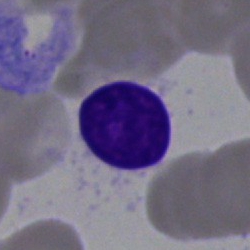A lymphocyte on a bone marrow smear.